40× objective, oil immersion; bone marrow aspirate smear; 250×250 px: 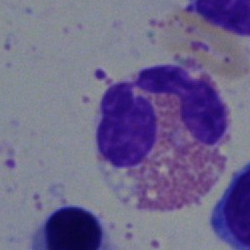The classification is eosinophilic granulocyte.